Cell of interest centered in the field · bone marrow smear · brightfield, 40× oil-immersion objective — 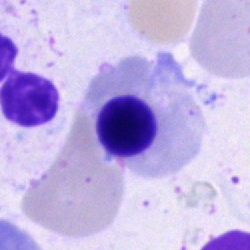
Normoblast.